Bone marrow smear:
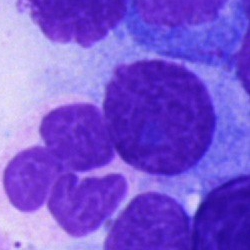The morphological class is plasmacyte.